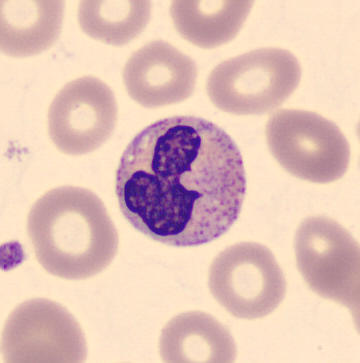
{"cell_type": "neutrophil (band)", "lineage": "myeloid"}